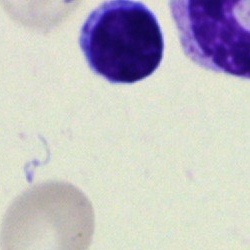Morphological class: lymphocyte.